Pappenheim-stained · bone marrow smear:
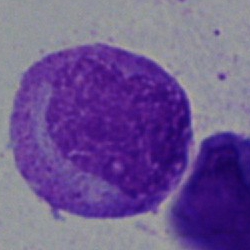 Cell at the center identified as a progranulocyte.